Image size 250×250 · bone marrow aspirate smear · May-Grünwald-Giemsa/Pappenheim stain: 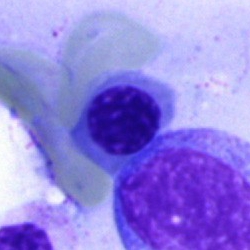 Morphology — nucleated red cell.